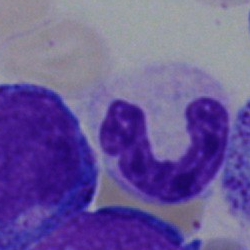 Band-form neutrophil.